Bone marrow smear
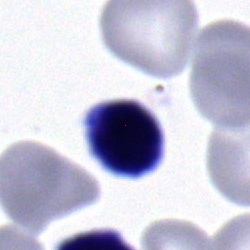

Lymphocyte.